Bone marrow smear: 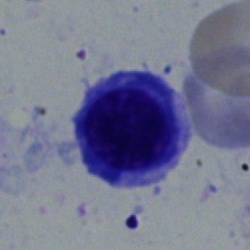

The cell is nucleated red blood cell.